Bone marrow smear. Cell of interest centered in the field:
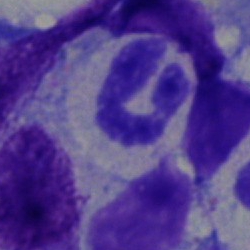Neutrophil (segmented).